Bone marrow aspirate smear. 40× oil immersion. Single-cell crop: 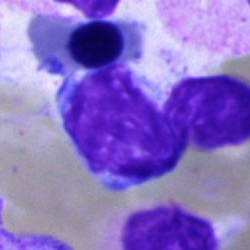

Morphology consistent with an erythroblast.